Image size 250×250 · bone marrow smear — 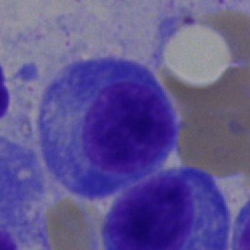 Showing a plasma cell.